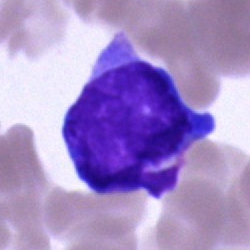
The morphological class is blast.